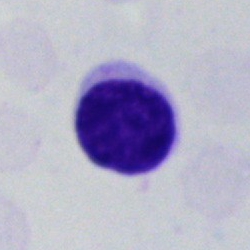

Morphological class — lymphocyte.